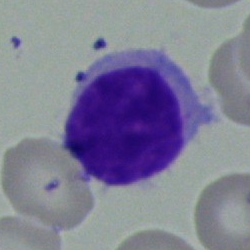 Showing a lymphocyte.